Peripheral blood film; 100× objective, oil immersion; cropped around one cell
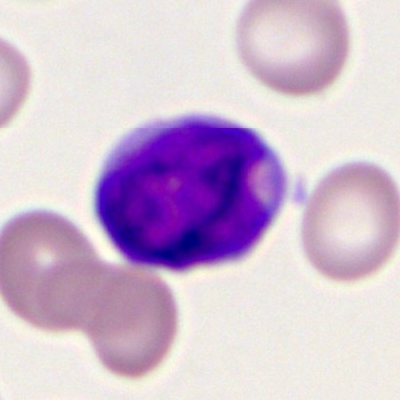Morphology consistent with a myeloblast.